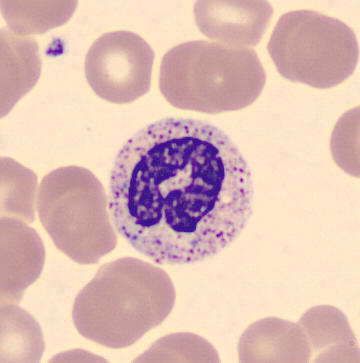 Showing a band-form neutrophil.